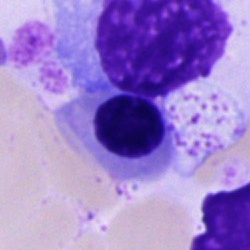Q: What is shown here?
A: It is a normoblast.